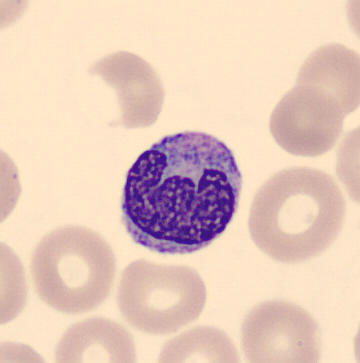
Impression — monocyte.

May-Grünwald-Giemsa-stained · peripheral blood film · field centered on one cell.